Field centered on one cell · Romanowsky-type stain · peripheral blood film
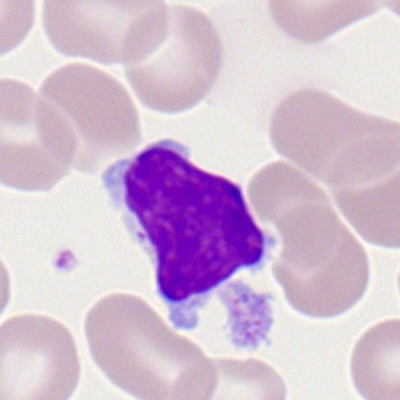

This is a lymphocyte.